Bone marrow aspirate smear · 40× oil immersion: 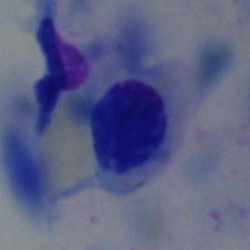
Q: What is shown here?
A: This is an artefact.